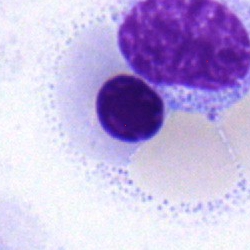The cell type is normoblast.